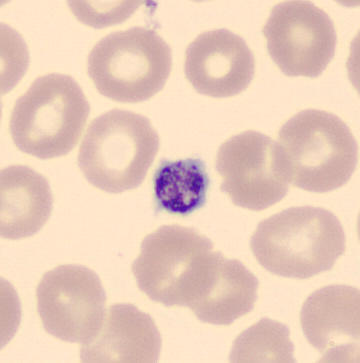Q: What is this?
A: It is a platelet.

Acquisition: CellaVision DM96; peripheral blood film.